Bone marrow smear
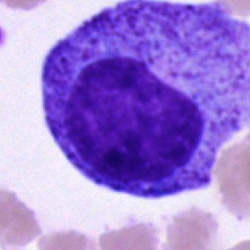

Cell at the center identified as a progranulocyte.